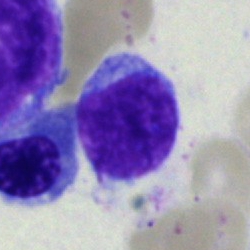 Cell type — blast.